Bone marrow aspirate smear:
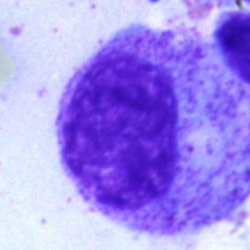Morphology — myelocyte.